May-Grünwald-Giemsa/Pappenheim stain · bone marrow aspirate smear · brightfield microscopy, 40× oil immersion.
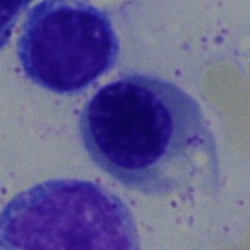

Morphology consistent with a nucleated red blood cell.